Peripheral blood film
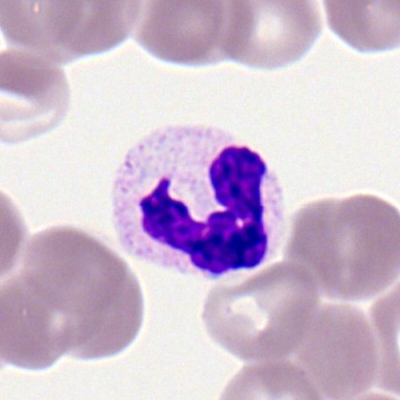

Specimen: peripheral blood film.
Cell: polymorphonuclear neutrophil.